Bone marrow aspirate smear:
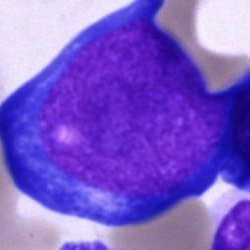{"cell_type": "proerythroblast", "lineage": "erythroid"}